Bone marrow smear:
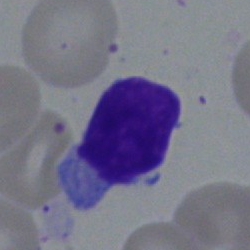
Classification: lymphocyte.